250×250 px; single-cell crop; bone marrow aspirate smear:
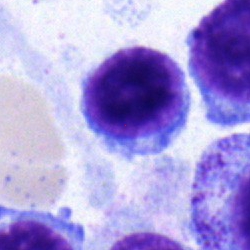

Morphological class: lymphocyte.